Bone marrow smear; May-Grünwald-Giemsa stain.
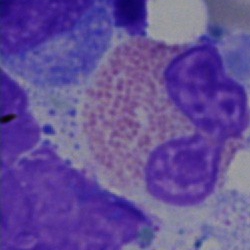Specimen: bone marrow smear.
Classification: eosinophilic granulocyte.
Lineage: myeloid.